100× oil immersion, 14.14 px/µm · peripheral blood smear: 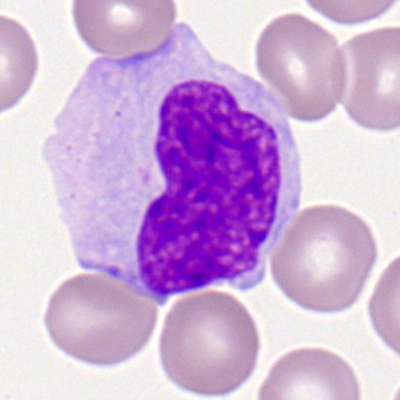{"cell_type": "monocyte", "lineage": "myeloid"}